Bone marrow aspirate smear.
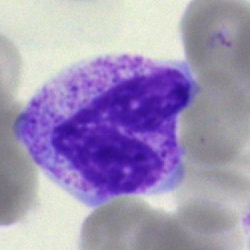

Morphology consistent with a stab cell.